Peripheral blood smear
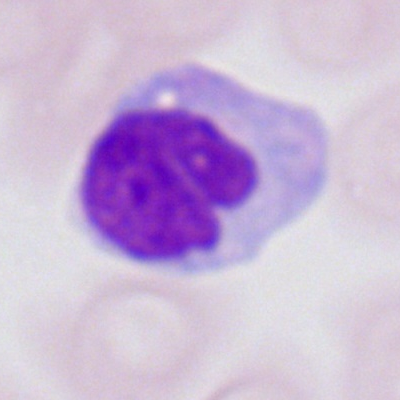Showing a monocyte.